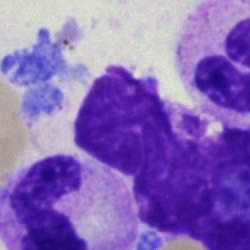 Q: What is shown here?
A: This is an artefact.